40× oil immersion. Cell of interest centered in the field. Bone marrow smear — 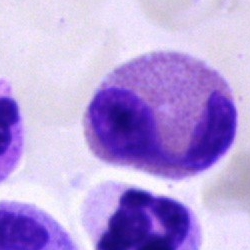Q: What cell is this?
A: An eosinophilic granulocyte.